Single-cell crop; bone marrow aspirate smear — 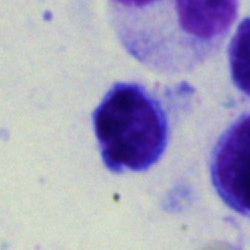

Cell type — lymphocyte.